Bone marrow smear: 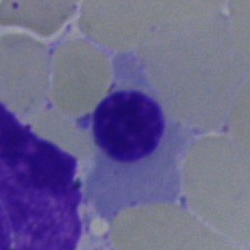 Q: What cell is this?
A: An erythroblast.